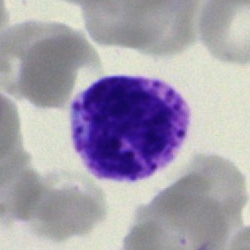
{"cell_type": "basophil", "lineage": "myeloid"}